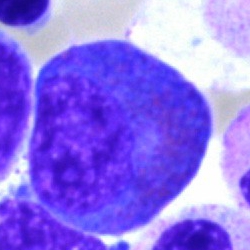An artefact on a bone marrow smear.